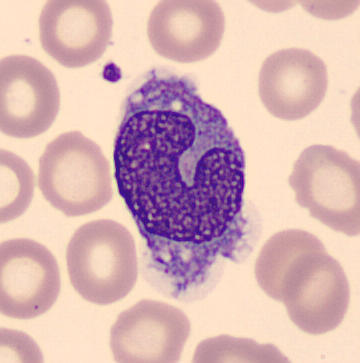

This is a monocyte. 360 by 363 pixels; peripheral blood film.